Bone marrow smear.
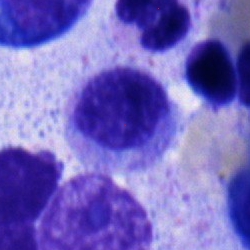

Classification — myelocyte.